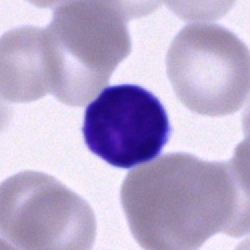A lymphocyte on a bone marrow smear.